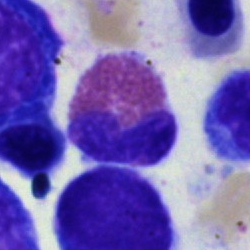Q: What cell is this?
A: An eosinophilic granulocyte.